Brightfield microscopy, 40× oil immersion. Bone marrow smear: 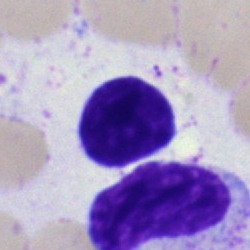

Morphology consistent with an artifact.